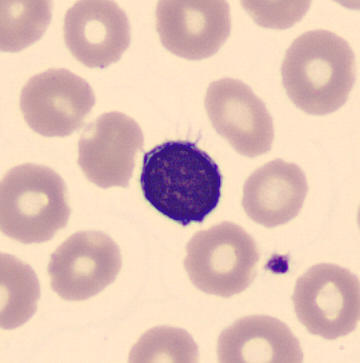 Peripheral blood smear.

Classification — lymphocyte.